Bone marrow aspirate smear: 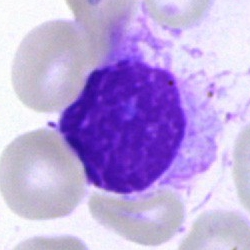 Specimen: bone marrow smear.
Cell type: artifact.